Image size 250×250. Single-cell crop. Bone marrow smear.
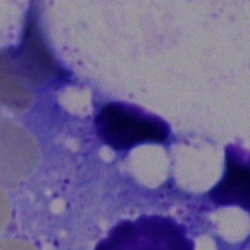

Q: What is shown here?
A: Artefact.